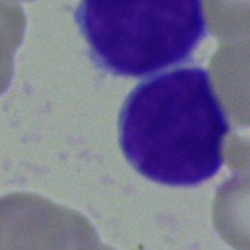
Specimen: bone marrow aspirate smear.
Cell type: lymphocyte.
Lineage: lymphoid.